Bone marrow aspirate smear — 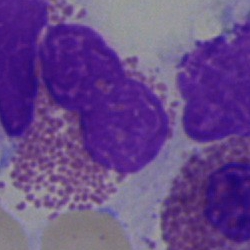 Impression → eosinophilic granulocyte.